Bone marrow smear · cell of interest centered in the field.
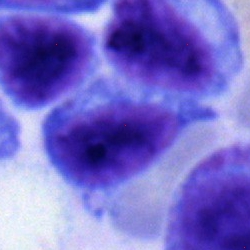
The cell shown is a lymphocyte.